Bone marrow smear
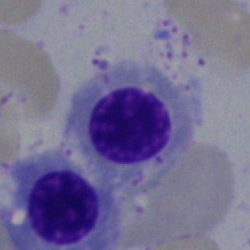 A nucleated red blood cell.